Brightfield microscopy, 40× oil immersion. Bone marrow aspirate smear — 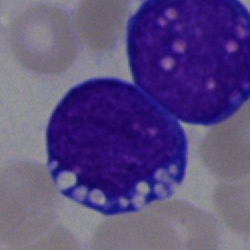
Cell at the center identified as a blast.